Bone marrow aspirate smear
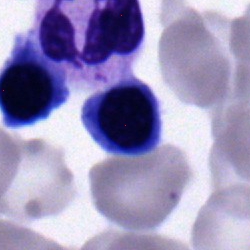 Specimen: bone marrow aspirate smear.
Cell: nucleated red cell.
Lineage: erythroid.